Bone marrow aspirate smear — 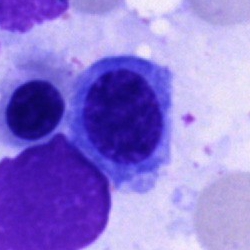Q: What type of cell is this?
A: Nucleated red blood cell.